Bone marrow smear: 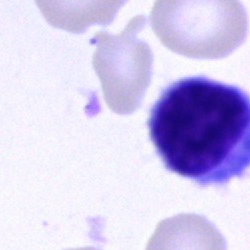Morphological class = lymphocyte.